Bone marrow smear:
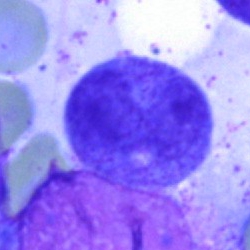 Q: What is the morphological classification of this cell?
A: Unidentifiable cell.